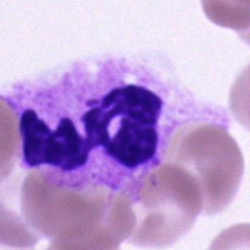

Specimen: bone marrow smear.
Classification: neutrophil (segmented).
Lineage: myeloid.